Bone marrow aspirate smear; 250×250 px — 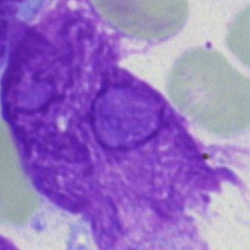The morphological class is artifact.